May-Grünwald-Giemsa/Pappenheim stain. Bone marrow aspirate smear — 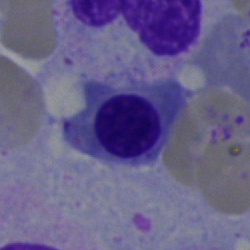

A normoblast.